Bone marrow smear; 250×250 px
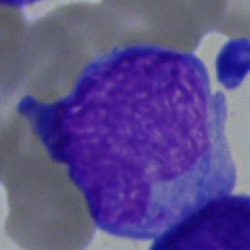
Blast cell.